40× objective, oil immersion. May-Grünwald-Giemsa stain. Bone marrow smear: 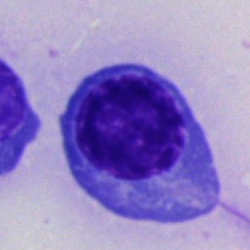 Morphology consistent with a nucleated red blood cell.